Bone marrow smear · cell of interest centered in the field · 250 by 250 pixels — 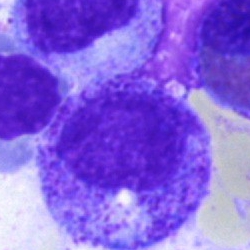

This is a progranulocyte.